Field centered on one cell · May-Grünwald-Giemsa stain · bone marrow smear.
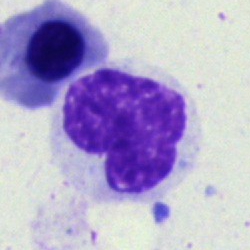Showing a metamyelocyte.